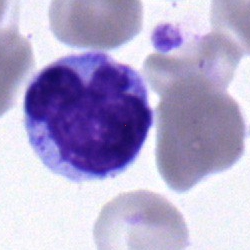

Bone marrow smear showing a monocyte.